Bone marrow smear:
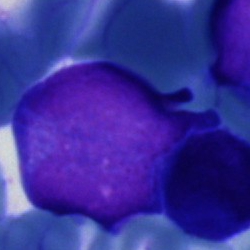 Morphological class: blast cell.